40× objective, oil immersion · bone marrow smear: 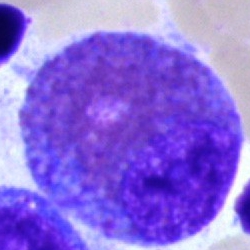

This is an eosinophilic granulocyte.